40× objective, oil immersion; MGG-stained; bone marrow aspirate smear
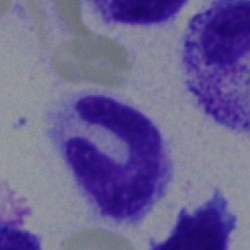Q: What cell is this?
A: A segmented neutrophil.